40× oil immersion · bone marrow aspirate smear.
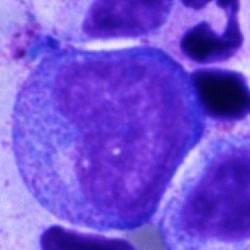
A promyelocyte.